Bone marrow smear
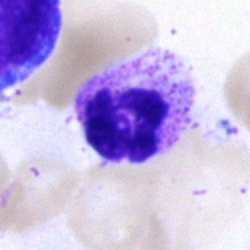
Q: Identify the cell.
A: Neutrophil (segmented).